Bone marrow smear; 40× objective, oil immersion; cropped around one cell
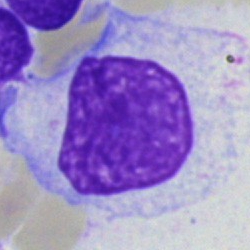

Impression → monocyte.